Cell of interest centered in the field. Bone marrow smear — 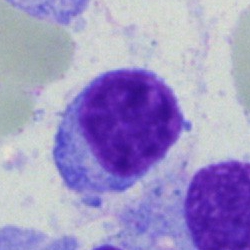
Specimen: bone marrow smear.
Cell type: lymphocyte.